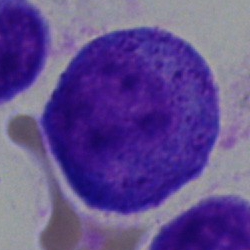
Specimen: bone marrow aspirate smear.
Cell type: promyelocyte.